Bone marrow smear. May-Grünwald-Giemsa stain. Field centered on one cell.
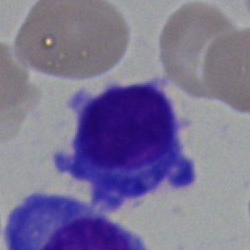

Showing a plasmacyte.